Peripheral blood smear: 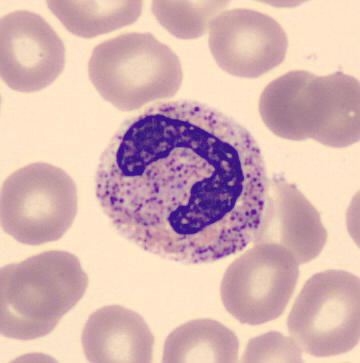Morphology → stab cell.